Bone marrow aspirate smear — 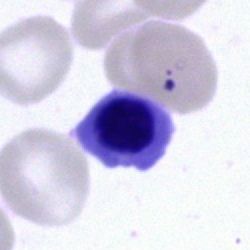

Morphology consistent with a nucleated red cell.